Pappenheim-stained · cell of interest centered in the field · bone marrow smear
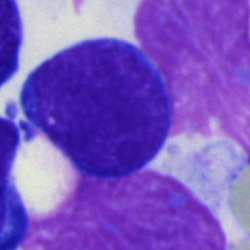

Q: What type of cell is this?
A: This is a blast.